Bone marrow aspirate smear; Pappenheim-stained; cell of interest centered in the field
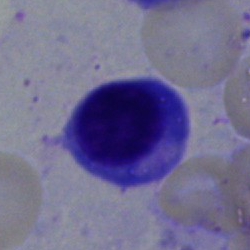
Q: What type of cell is this?
A: It is a plasmacyte.